Bone marrow smear — 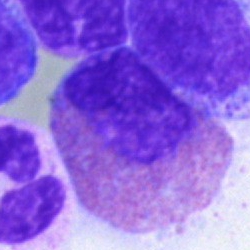
Impression → eosinophil.